250×250 px; bone marrow aspirate smear; May-Grünwald-Giemsa stain
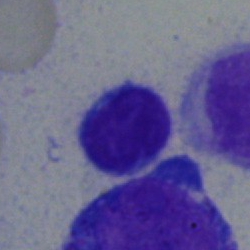

Q: Identify the cell.
A: Lymphocyte.